Bone marrow smear — 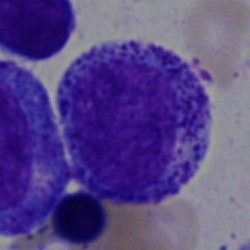
Promyelocyte.